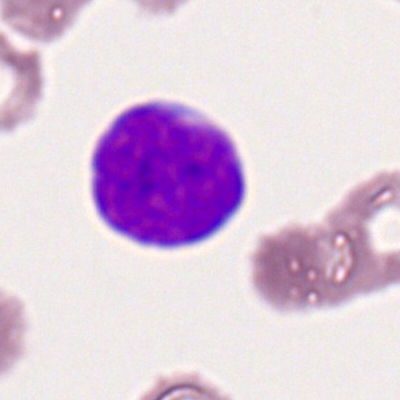
This is a myeloid blast.